Bone marrow aspirate smear. Single-cell crop
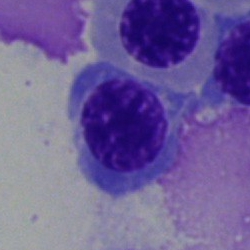

Cell at the center identified as a normoblast.